Brightfield, 40× oil-immersion objective; bone marrow aspirate smear
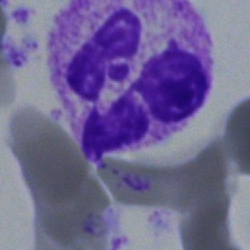
Specimen: bone marrow smear.
Morphological class: segmented neutrophil.
Lineage: myeloid.